Bone marrow smear; 250×250:
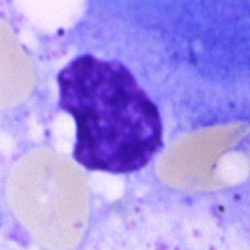

Q: What is shown here?
A: Artefact.